Peripheral blood film: 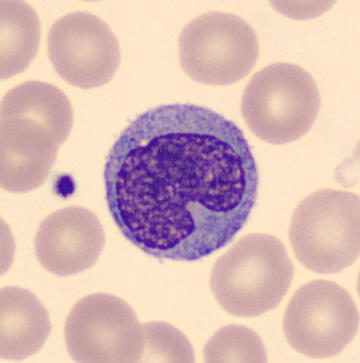

Showing a monocyte.